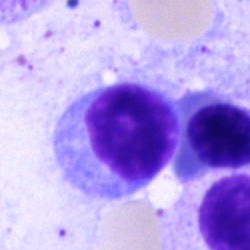

Lymphocyte.